Bone marrow smear.
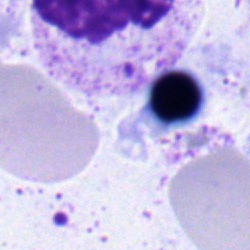
{"cell_type": "segmented neutrophil", "lineage": "myeloid"}